Bone marrow aspirate smear.
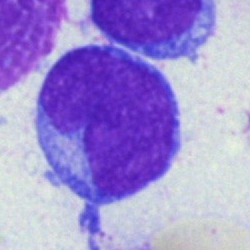 Cell type = blast.